40× oil immersion. Bone marrow smear:
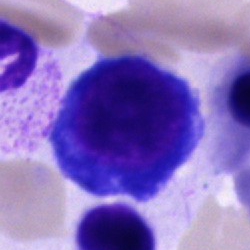Specimen: bone marrow smear.
Morphological class: proerythroblast.
Lineage: erythroid.